Bone marrow aspirate smear: 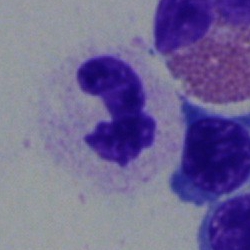

Q: What is shown here?
A: This is a segmented neutrophil.